May-Grünwald-Giemsa/Pappenheim stain; bone marrow aspirate smear:
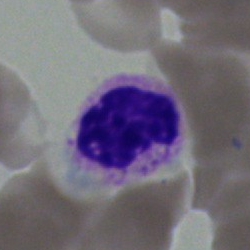Showing a segmented neutrophil.